Bone marrow smear.
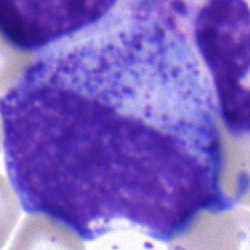
Promyelocyte.